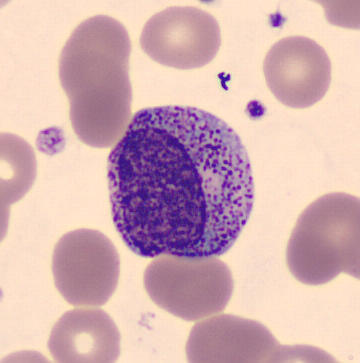 Q: What is this?
A: It is a myelocyte.